Peripheral blood smear.
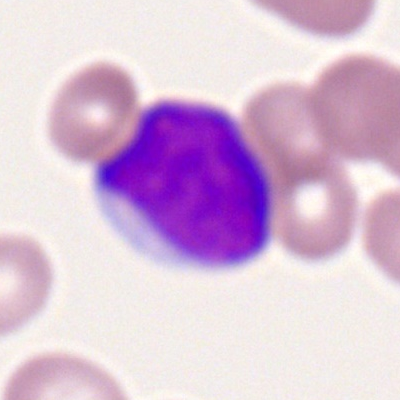

{"cell_type": "myeloid blast"}